Bone marrow aspirate smear · brightfield, 40× oil-immersion objective · May-Grünwald-Giemsa/Pappenheim stain
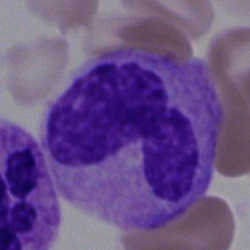Specimen: bone marrow smear.
Cell type: monocyte.
Lineage: myeloid.